Brightfield, 40× oil-immersion objective · 250×250 px · bone marrow aspirate smear: 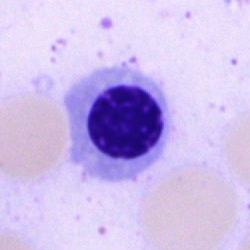

Q: What cell is this?
A: It is a nucleated red cell.